Peripheral blood smear — 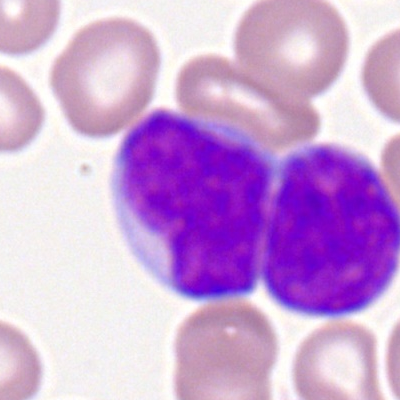
Cell type — myeloblast.